Single-cell crop; bone marrow smear:
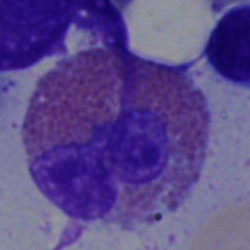

Eosinophilic granulocyte.